Image size 250×250 · bone marrow smear — 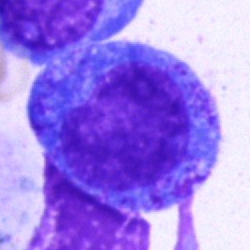
Promyelocyte.